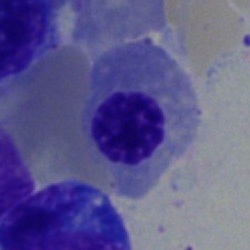

Impression — normoblast.